Bone marrow smear:
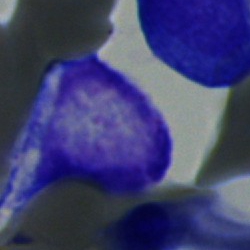

Specimen: bone marrow smear.
Cell: blast.